Bone marrow aspirate smear; image size 250×250 — 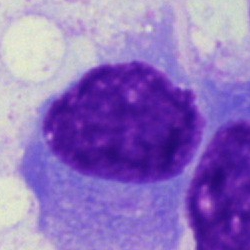Showing an artefact.